Bone marrow smear; cropped around one cell
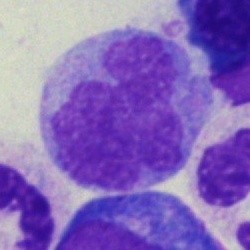 Cell — monocyte.